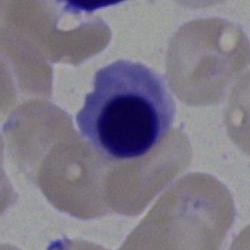

This is an erythroblast.